May-Grünwald-Giemsa stain; field centered on one cell; bone marrow aspirate smear — 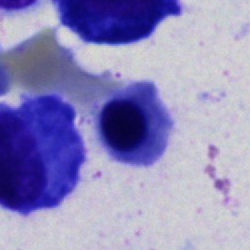

Nucleated red blood cell.